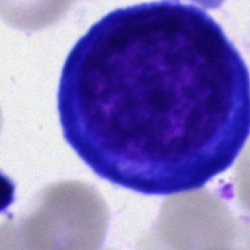
Impression — proerythroblast.